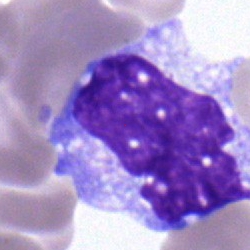Bone marrow smear showing a monocyte.